Bone marrow aspirate smear
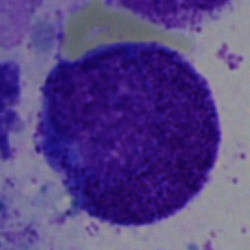

Q: Identify the cell.
A: This is a progranulocyte.